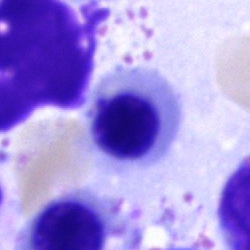

The classification is nucleated red cell.